Peripheral blood film:
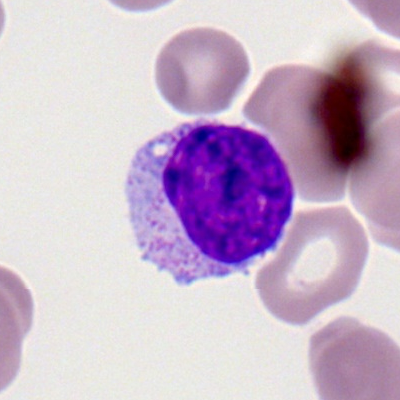 {"cell_type": "typical lymphocyte", "lineage": "lymphoid"}